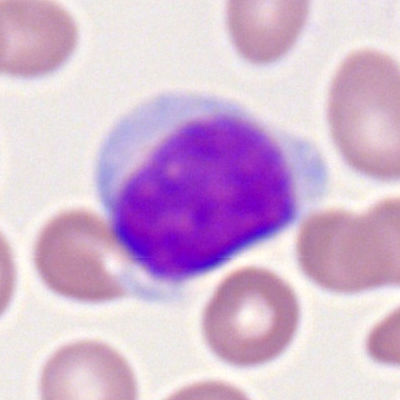
The cell is typical lymphocyte.